Bone marrow aspirate smear: 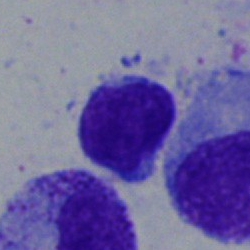This is a lymphocyte.